Bone marrow smear: 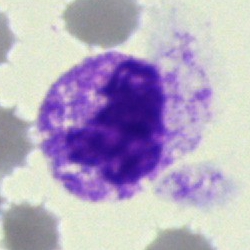

Q: What is shown here?
A: It is a metamyelocyte.